Bone marrow aspirate smear. Cell of interest centered in the field:
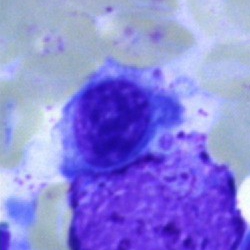
Nucleated red cell.